Cell of interest centered in the field · bone marrow smear — 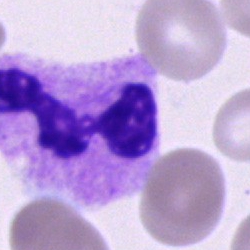Cell at the center identified as a polymorphonuclear neutrophil.